Cell of interest centered in the field; 250×250; bone marrow smear: 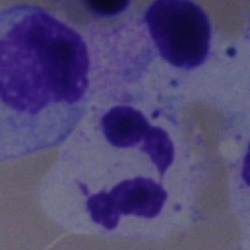

{"cell_type": "segmented neutrophil", "lineage": "myeloid"}